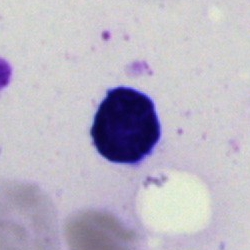
Q: What is shown here?
A: An artifact.